Bone marrow aspirate smear. 250×250 px — 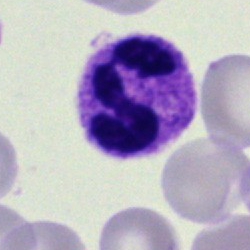The morphological class is polymorphonuclear neutrophil.